Bone marrow smear
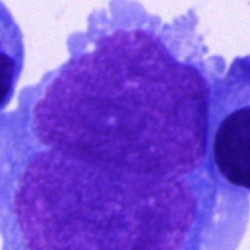Q: Which cell type is shown here?
A: This is a blast.